Bone marrow smear. Cell of interest centered in the field. Pappenheim-stained: 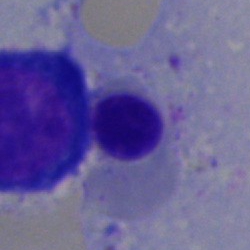
Q: Which cell type is shown here?
A: An erythroblast.